Bone marrow smear
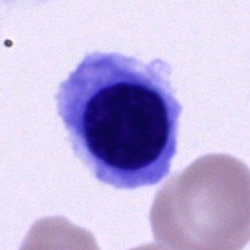

A nucleated red blood cell.